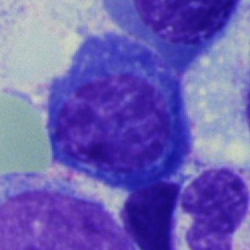This is an erythroblast.